Bone marrow smear
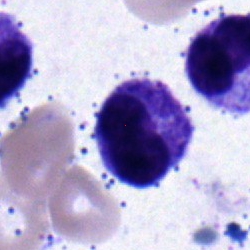

Q: What is shown here?
A: Metamyelocyte.